Bone marrow smear: 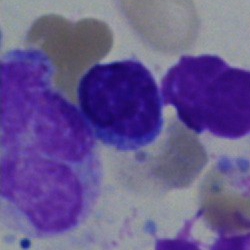Morphology — lymphocyte.